Image size 250×250 · bone marrow aspirate smear:
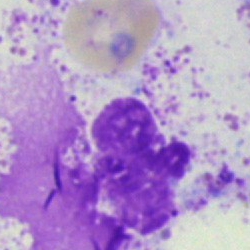
Specimen: bone marrow smear.
Classification: artifact.